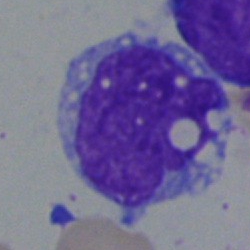
Cell = monocyte.